Bone marrow aspirate smear · 250×250.
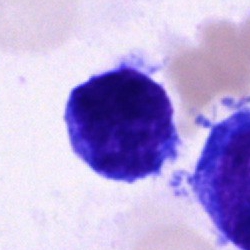
A blast.